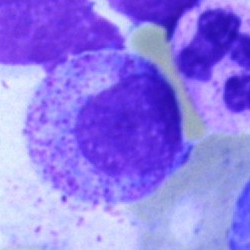
Single-cell crop from a bone marrow smear: myelocyte.